Bone marrow aspirate smear — 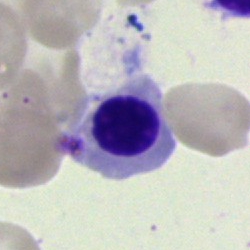

Q: Identify the cell.
A: Nucleated red blood cell.